Peripheral blood film — 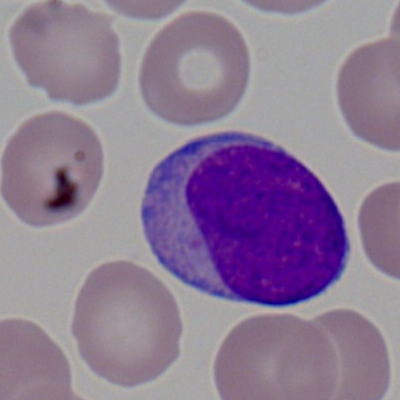
Impression — myeloid blast.